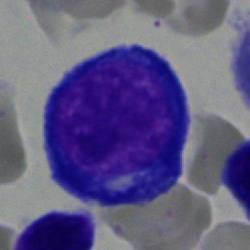Morphology consistent with a nucleated red blood cell.